Peripheral blood smear.
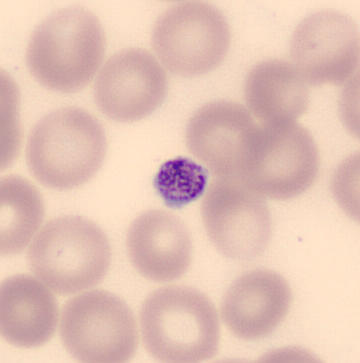 Showing a platelet (thrombocyte).